Bone marrow smear
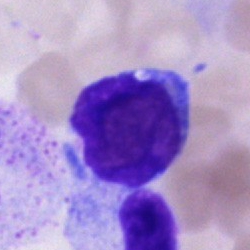Classification = lymphocyte.